Pappenheim-stained · bone marrow smear:
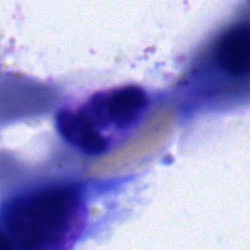

Classification: polymorphonuclear neutrophil.